Bone marrow aspirate smear.
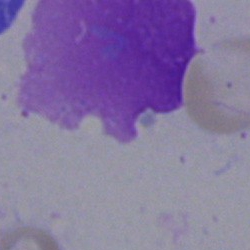

The cell shown is an artifact.